Romanowsky-type stain; peripheral blood film.
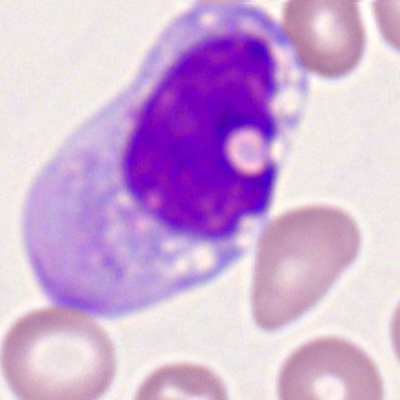

Morphology consistent with a monocyte.